100× objective, oil immersion. Peripheral blood smear
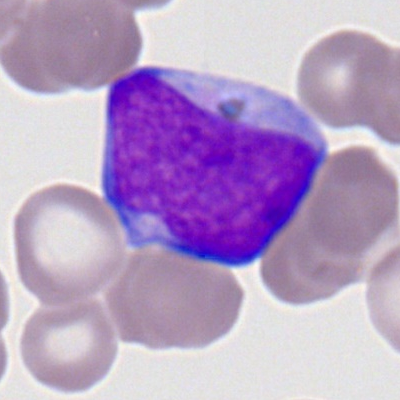
The morphological class is myeloblast.